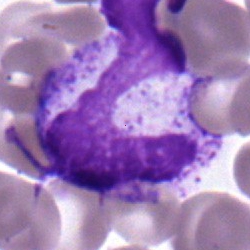
The classification is segmented neutrophil.